May-Grünwald-Giemsa/Pappenheim stain · bone marrow aspirate smear · cell of interest centered in the field: 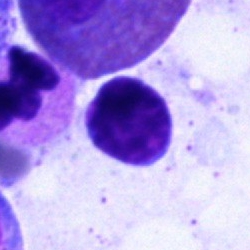The cell is lymphocyte.